May-Grünwald-Giemsa stain; bone marrow smear: 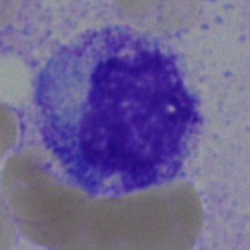
Impression — myelocyte.